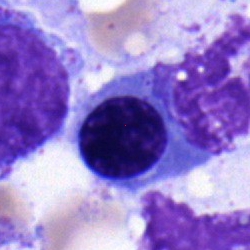Morphological class — nucleated red cell.